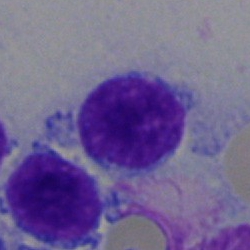
Specimen: bone marrow aspirate smear.
Classification: lymphocyte.